Bone marrow aspirate smear:
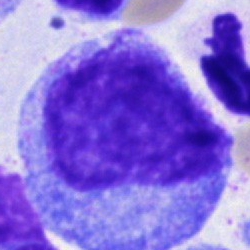Morphology → promyelocyte.